Bone marrow smear
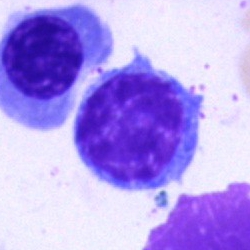

Specimen: bone marrow aspirate smear.
Cell: lymphocyte.
Lineage: lymphoid.